Bone marrow aspirate smear; brightfield microscopy, 40× oil immersion; 250×250 px
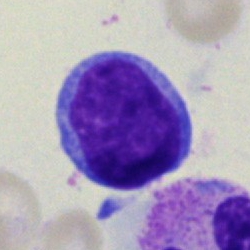 Blast cell.